100× oil immersion, 14.14 px/µm · Romanowsky-stained · peripheral blood smear — 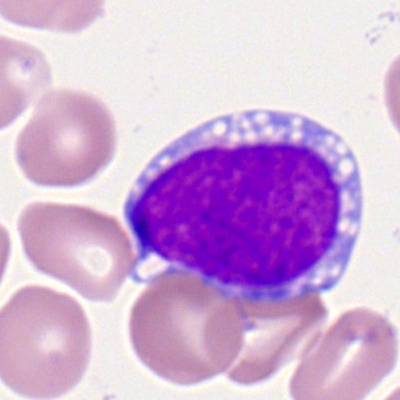

Cell at the center identified as a myeloblast.